Bone marrow aspirate smear · image size 250×250:
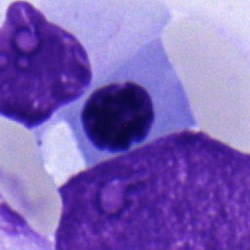
Morphological class: nucleated red blood cell.